Single-cell crop · bone marrow aspirate smear: 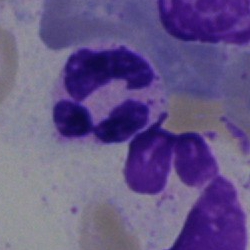
Cell = polymorphonuclear neutrophil.